Pappenheim-stained · bone marrow smear · 250×250 — 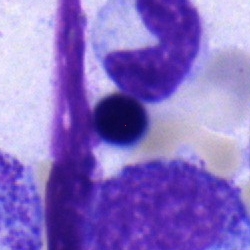

Morphological class: nucleated red cell.